Bone marrow smear:
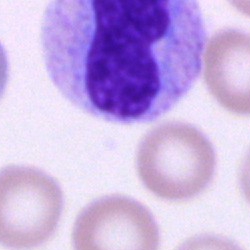

This is an unidentifiable cell.